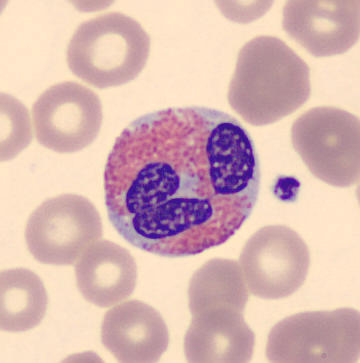Preparation: Peripheral blood smear.

The cell shown is an eosinophil.